Brightfield, 40× oil-immersion objective · bone marrow aspirate smear
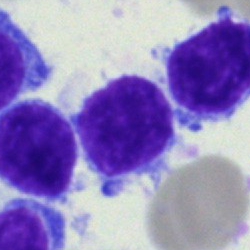 A lymphocyte.